Bone marrow smear; single-cell crop; MGG-stained.
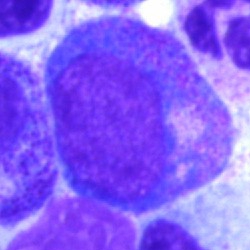Showing a promyelocyte.